Bone marrow smear · 250×250 px.
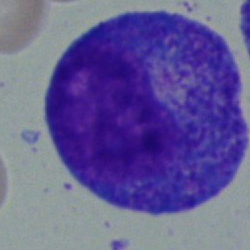The cell type is progranulocyte.